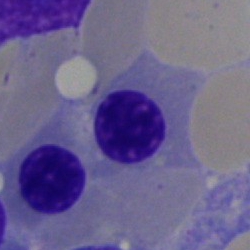

Classification — erythroblast.